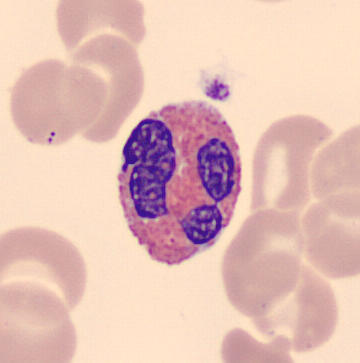
Q: What is the morphological classification of this cell?
A: An eosinophil.